Bone marrow aspirate smear. 250×250 px: 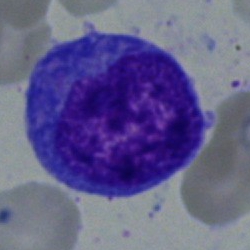A promyelocyte.